Cell of interest centered in the field · bone marrow smear · 250×250 px:
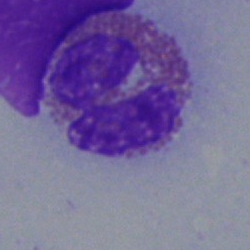
Q: Identify the cell.
A: It is an eosinophil.